Bone marrow aspirate smear — 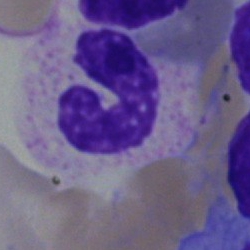

Showing a band neutrophil.